40× objective, oil immersion. Bone marrow aspirate smear
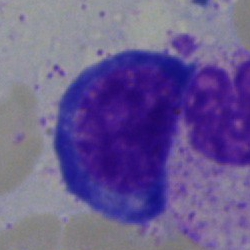
Morphology — normoblast.